40× objective, oil immersion; MGG-stained; bone marrow smear.
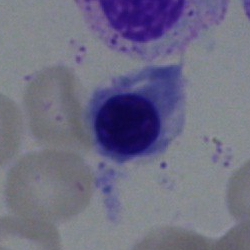

Cell type: normoblast.